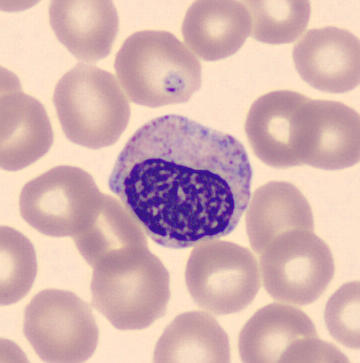Acquisition: Peripheral blood smear. Cell of interest centered in the field.
Q: What is this?
A: This is a myelocyte.